Bone marrow aspirate smear:
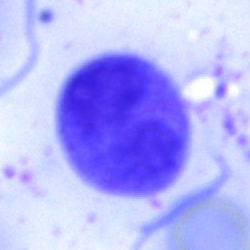Q: Which cell type is shown here?
A: This is an unidentifiable cell.